Bone marrow aspirate smear
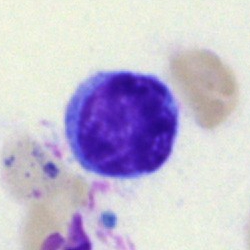 Q: Identify the cell.
A: A lymphocyte.